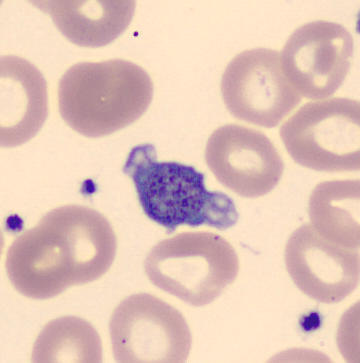 {"cell_type": "platelet"} Peripheral blood film. MGG-stained.